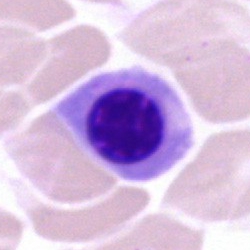
Q: What is shown here?
A: Erythroblast.